Brightfield, 40× oil-immersion objective. Bone marrow aspirate smear. Field centered on one cell: 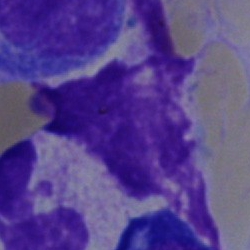

The cell shown is an artifact.